Bone marrow smear: 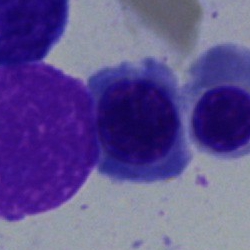Classification: erythroblast.